Bone marrow smear; May-Grünwald-Giemsa stain
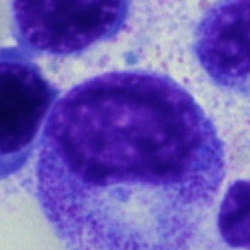{"cell_type": "promyelocyte"}